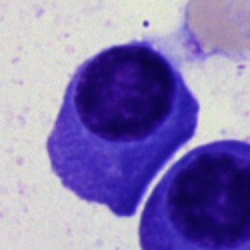
Morphology → plasmacyte.